Bone marrow aspirate smear
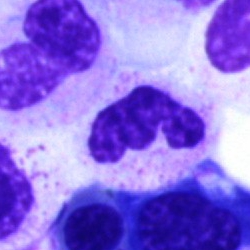
Morphological class: polymorphonuclear neutrophil.